Bone marrow aspirate smear.
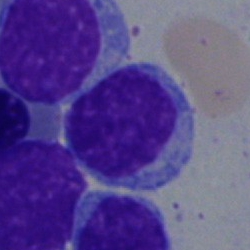Specimen: bone marrow smear.
Cell: lymphocyte.